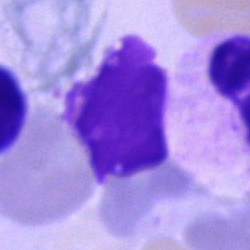Q: What is shown here?
A: An artifact.